Bone marrow smear — 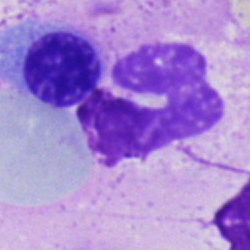Specimen: bone marrow aspirate smear.
Morphological class: segmented neutrophil.
Lineage: myeloid.